Bone marrow aspirate smear
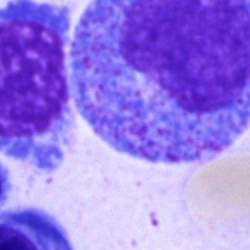Morphology — progranulocyte.